May-Grünwald-Giemsa/Pappenheim stain · cell of interest centered in the field · bone marrow smear
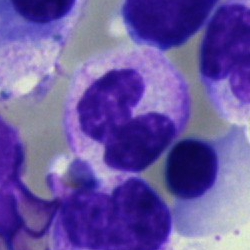Specimen: bone marrow aspirate smear.
Morphological class: band neutrophil.
Lineage: myeloid.